Brightfield microscopy, 40× oil immersion · single-cell crop · bone marrow aspirate smear: 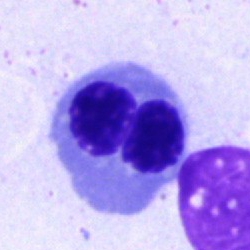
Cell type = erythroblast.